Bone marrow aspirate smear: 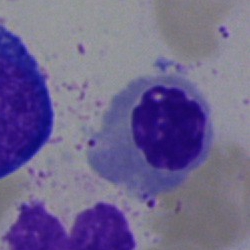 Impression → normoblast.